Cell of interest centered in the field; bone marrow aspirate smear
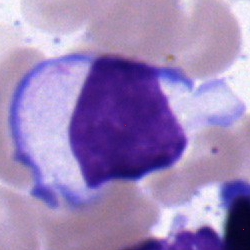Q: Which cell type is shown here?
A: Lymphocyte.